Bone marrow aspirate smear:
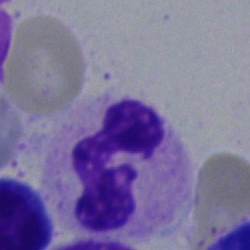

Q: Identify the cell.
A: This is a polymorphonuclear neutrophil.